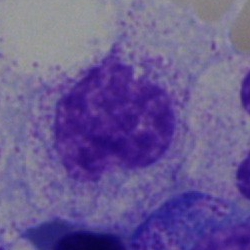 Q: What cell is this?
A: Myelocyte.